Bone marrow smear
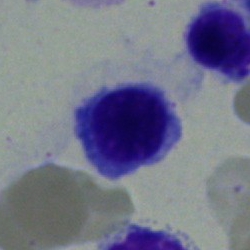

Normoblast.